Cropped around one cell · 40× objective, oil immersion · bone marrow smear:
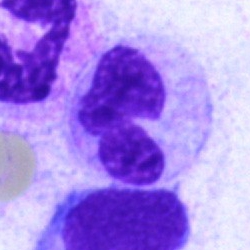
{"cell_type": "segmented neutrophil"}